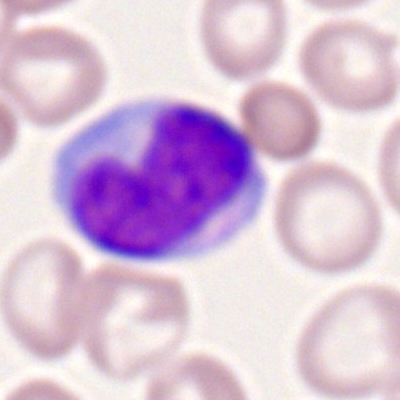 This is a monocyte.